Brightfield microscopy, 40× oil immersion; bone marrow aspirate smear — 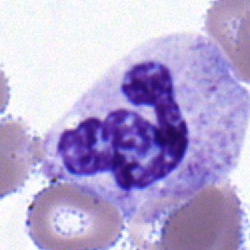

Specimen: bone marrow aspirate smear.
Cell type: neutrophil (segmented).
Lineage: myeloid.